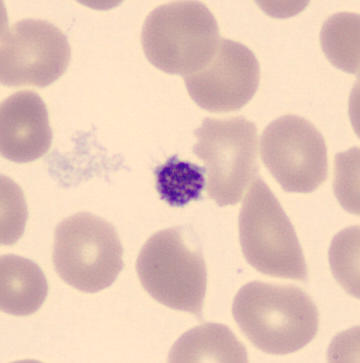

Classification: platelet.

Image size 360×363; peripheral blood film.